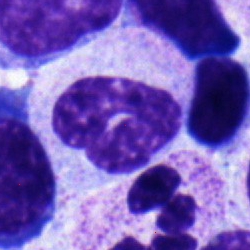Specimen: bone marrow smear.
Cell: band-form neutrophil.
Lineage: myeloid.